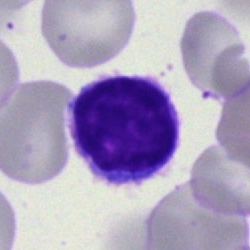Cell type — lymphocyte.